Bone marrow aspirate smear — 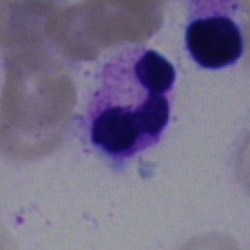Morphology → neutrophil (segmented).